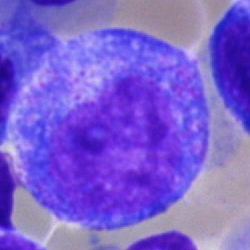The morphological class is progranulocyte.